Bone marrow aspirate smear:
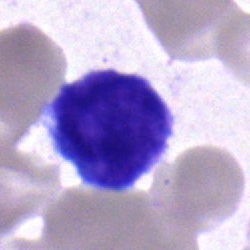Morphology — blast.